Bone marrow smear:
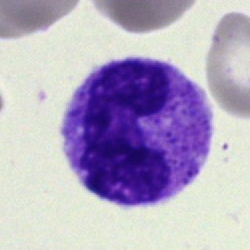 Showing a band neutrophil.